Bone marrow smear: 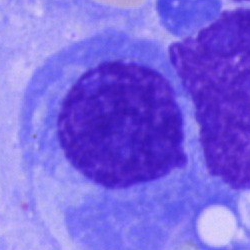

Cell type — plasma cell.